Bone marrow smear
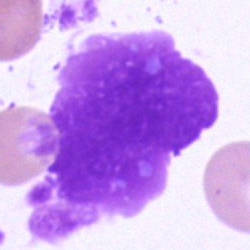 Classification = artifact.